May-Grünwald-Giemsa/Pappenheim stain. Bone marrow aspirate smear. Brightfield microscopy, 40× oil immersion
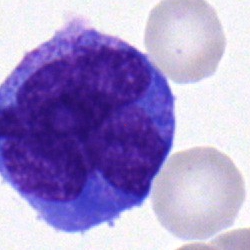
Cell type = monocyte.